Bone marrow smear — 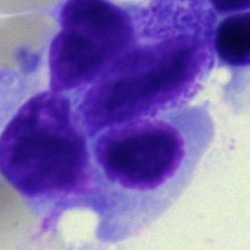

Cell type — erythroblast.